Bone marrow aspirate smear:
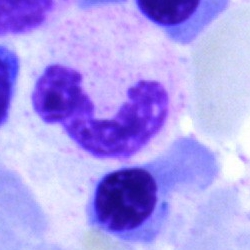 A neutrophil (segmented).